Bone marrow aspirate smear:
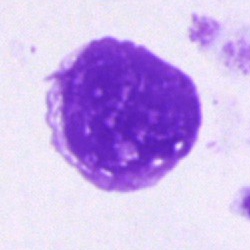

Q: What is shown here?
A: This is an artefact.